Bone marrow aspirate smear.
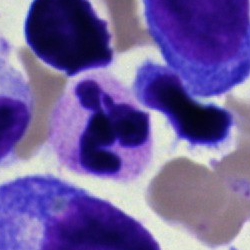

Impression — segmented neutrophil.